40× objective, oil immersion. Bone marrow smear
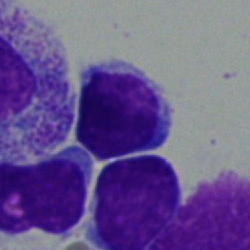 Specimen: bone marrow smear.
Cell: lymphocyte.